Bone marrow smear: 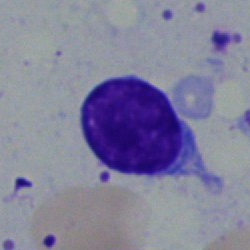Morphology consistent with a lymphocyte.